Romanowsky stain · peripheral blood film — 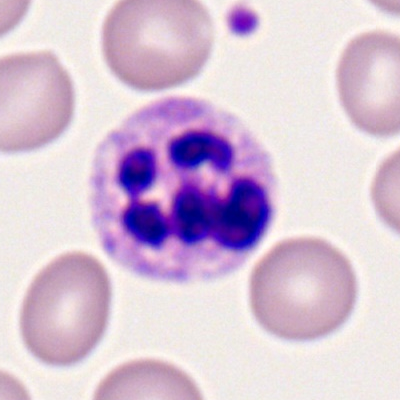 Showing a neutrophil (segmented).